Bone marrow aspirate smear: 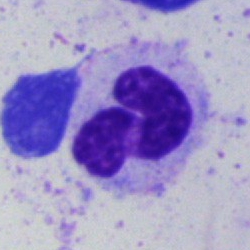 Cell = neutrophil (band).